Bone marrow smear — 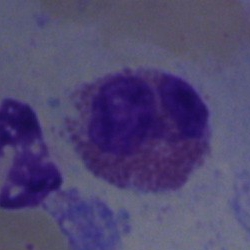 Morphology → eosinophil.